Bone marrow smear: 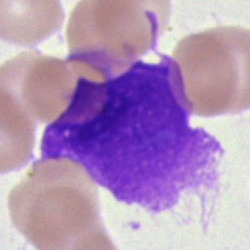
An artifact.